Bone marrow smear; brightfield microscopy, 40× oil immersion.
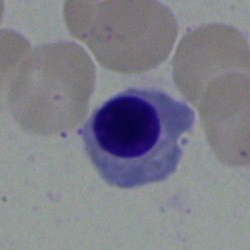

Morphology consistent with a normoblast.